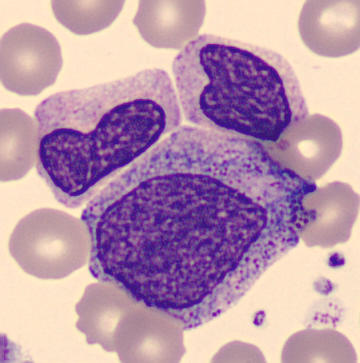{"cell_type": "promyelocyte", "lineage": "myeloid"} Preparation: Single-cell crop; peripheral blood film; imaged on a CellaVision DM96 analyser.